Bone marrow smear. Pappenheim-stained
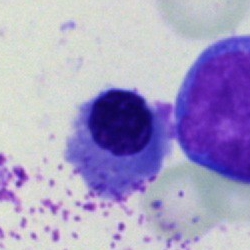 Classification = nucleated red cell.